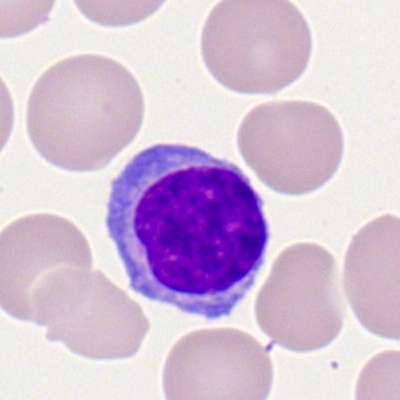

The cell shown is a lymphocyte.